Bone marrow aspirate smear; cropped around one cell
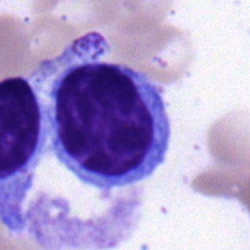

Cell type — lymphocyte.